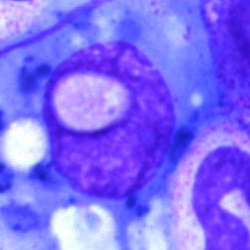

Q: What is shown here?
A: An artifact.